Cell of interest centered in the field; bone marrow aspirate smear; May-Grünwald-Giemsa stain
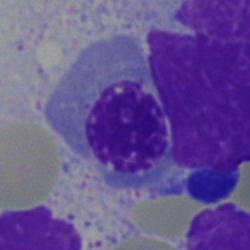Cell — normoblast.